Pappenheim-stained. Single-cell crop. Bone marrow smear:
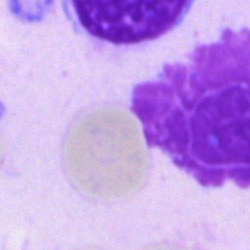

Specimen: bone marrow smear.
Classification: artifact.